Bone marrow smear; May-Grünwald-Giemsa stain:
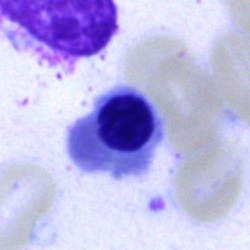

The cell type is nucleated red blood cell.